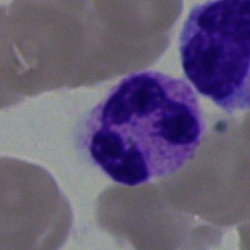 Morphology → polymorphonuclear neutrophil.